Bone marrow smear: 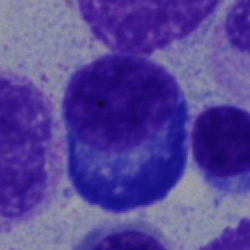Specimen: bone marrow smear.
Classification: plasma cell.
Lineage: lymphoid.